MGG-stained. Bone marrow aspirate smear — 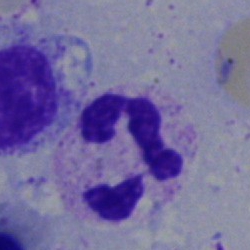 Q: Identify the cell.
A: A segmented neutrophil.